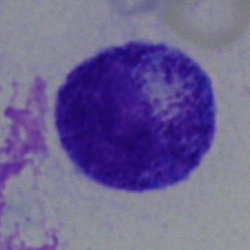
{"cell_type": "promyelocyte"}